Cell of interest centered in the field; bone marrow smear — 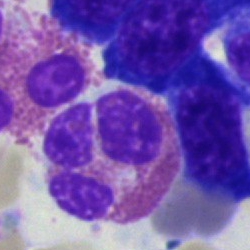 Showing an eosinophil.